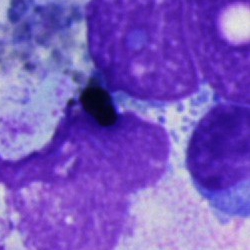 Q: What is shown here?
A: This is an artefact.